Romanowsky-type stain. Peripheral blood smear: 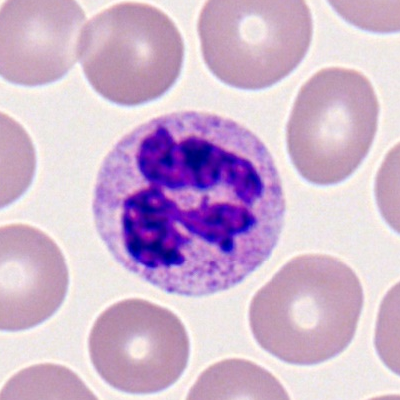 A polymorphonuclear neutrophil.